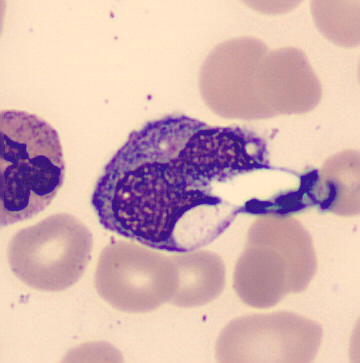
Preparation: Peripheral blood smear. MGG-stained. Image size 360×363.

Monocyte.